Bone marrow aspirate smear. 250×250 — 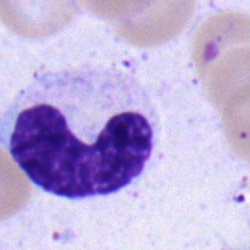Stab cell.